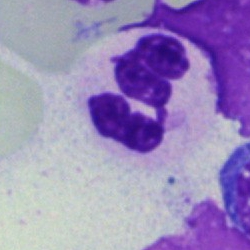 Q: Identify the cell.
A: Neutrophil (segmented).